Bone marrow aspirate smear.
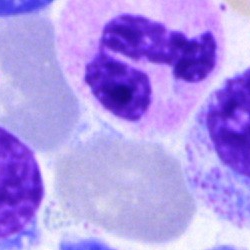
The cell shown is a neutrophil (segmented).